Bone marrow smear · May-Grünwald-Giemsa stain · 40× objective, oil immersion
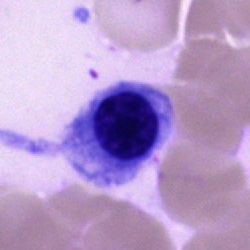
{"cell_type": "nucleated red blood cell", "lineage": "erythroid"}